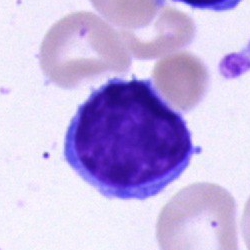

Specimen: bone marrow smear.
Morphological class: lymphocyte.
Lineage: lymphoid.